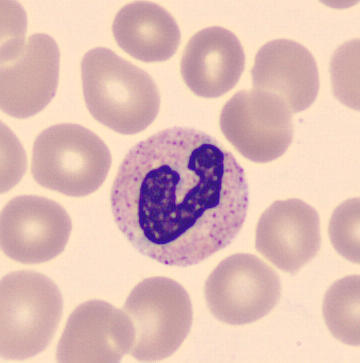

Q: What type of cell is this?
A: It is a band-form neutrophil.